Bone marrow aspirate smear; MGG-stained.
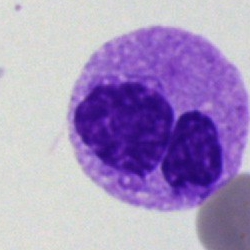 Q: What is shown here?
A: This is a segmented neutrophil.